Bone marrow aspirate smear.
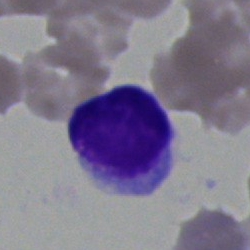Showing a lymphocyte.